Pappenheim-stained. Bone marrow smear.
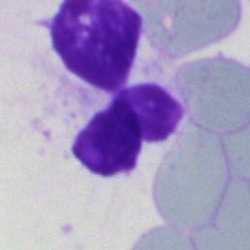

The cell type is artefact.